Bone marrow smear · cell of interest centered in the field — 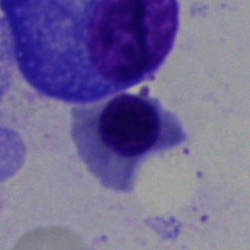The morphological class is erythroblast.